May-Grünwald-Giemsa/Pappenheim stain; bone marrow aspirate smear: 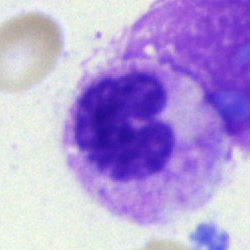
This is a stab cell.